Field centered on one cell · 40× objective, oil immersion · bone marrow smear
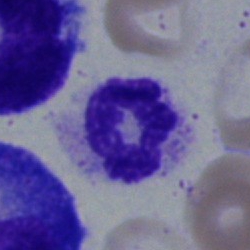
Neutrophil (segmented).